MGG-stained. Bone marrow smear.
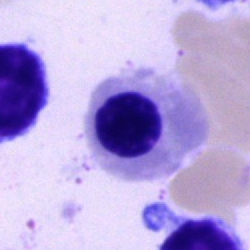
Cell: normoblast.